Pappenheim-stained · bone marrow aspirate smear · 250×250.
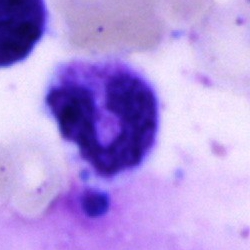
Neutrophil (segmented).